Bone marrow smear.
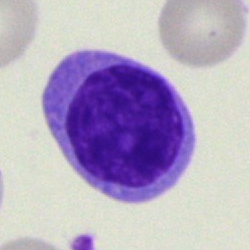 Impression → lymphocyte.